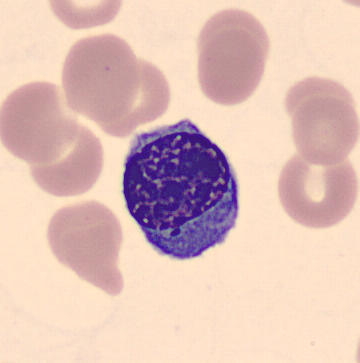
Morphology consistent with a normoblast. Preparation: Peripheral blood film · field centered on one cell.